Bone marrow aspirate smear
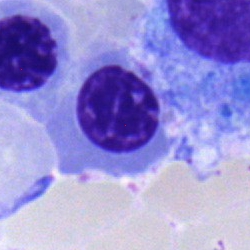
Q: What is the morphological classification of this cell?
A: This is a nucleated red cell.